Bone marrow aspirate smear. MGG-stained — 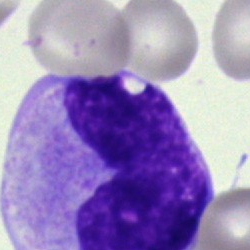
Band-form neutrophil.